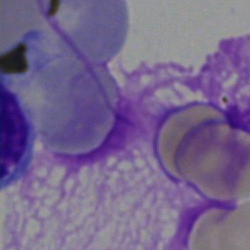

The classification is artifact.